Bone marrow smear; May-Grünwald-Giemsa/Pappenheim stain:
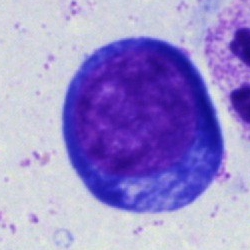
Classification — proerythroblast.